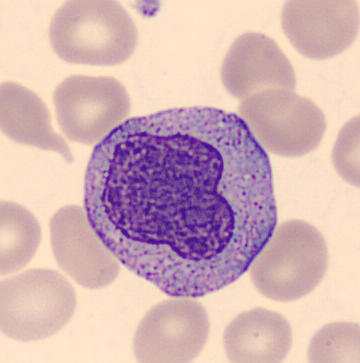

Peripheral blood film.

Morphology → promyelocyte.